May-Grünwald-Giemsa stain; 40× objective, oil immersion; bone marrow smear — 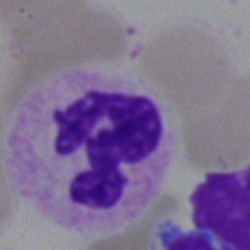 Cell at the center identified as a neutrophil (segmented).